Field centered on one cell. Bone marrow aspirate smear
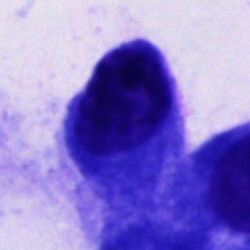
Specimen: bone marrow aspirate smear.
Morphological class: cell not matching the other categories.